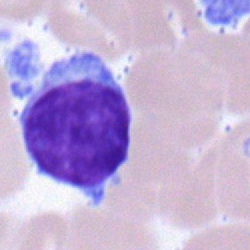 Morphology consistent with a lymphocyte.